May-Grünwald-Giemsa/Pappenheim stain; bone marrow smear:
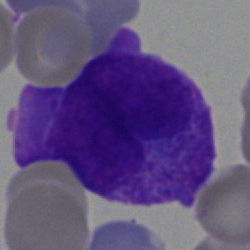

Q: Which cell type is shown here?
A: Blast cell.